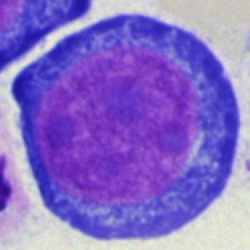

The cell is pronormoblast.